Bone marrow aspirate smear: 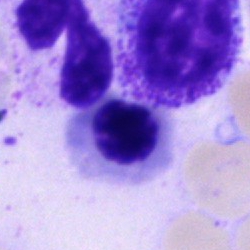{"cell_type": "normoblast"}